Bone marrow aspirate smear. 40× objective, oil immersion. 250×250 — 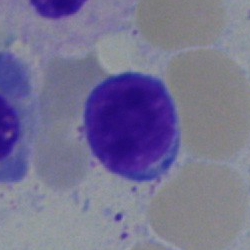
Morphology consistent with a lymphocyte.